Bone marrow aspirate smear · field centered on one cell · May-Grünwald-Giemsa stain — 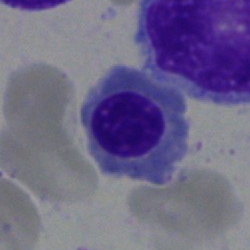

Morphology consistent with an erythroblast.